Bone marrow aspirate smear; 250×250 — 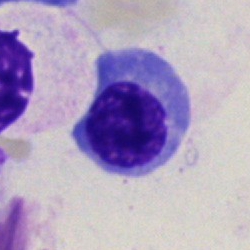
Nucleated red blood cell.